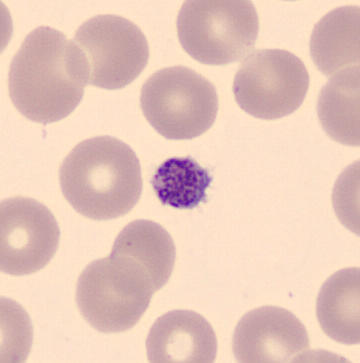Impression — platelet. Preparation: Peripheral blood film · 360×363 px.